Cell of interest centered in the field. Bone marrow smear: 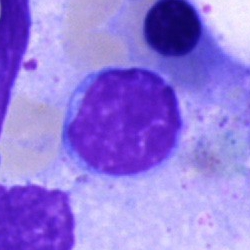
Specimen: bone marrow aspirate smear.
Morphological class: lymphocyte.
Lineage: lymphoid.